Bone marrow aspirate smear. Single-cell crop. MGG-stained: 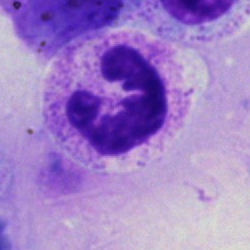
Morphological class: neutrophil (segmented).